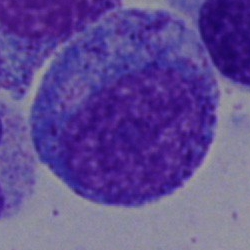 {"cell_type": "promyelocyte", "lineage": "myeloid"}